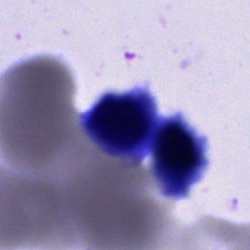
Classification — nucleated red blood cell.